Bone marrow aspirate smear · cell of interest centered in the field
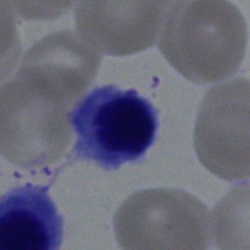 Morphological class = nucleated red blood cell.